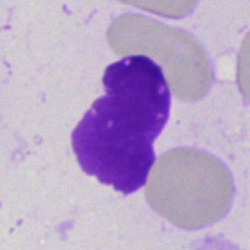 Impression — artifact.